Bone marrow aspirate smear: 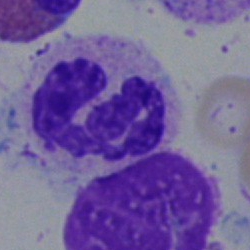Cell at the center identified as a polymorphonuclear neutrophil.